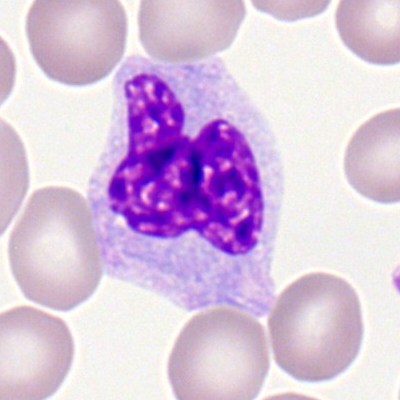

Showing a monocyte.